Bone marrow aspirate smear
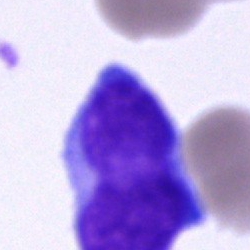 Blast cell.